Bone marrow smear; cropped around one cell; 40× objective, oil immersion: 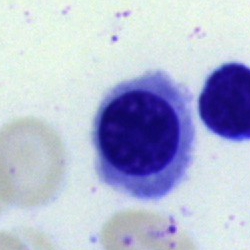
Q: Identify the cell.
A: This is a normoblast.